Bone marrow smear.
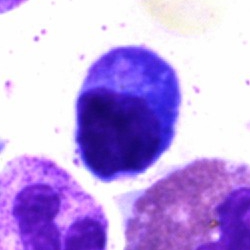 This is a plasma cell.